Bone marrow smear
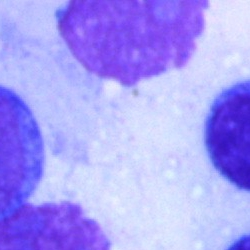Q: What is shown here?
A: An artifact.